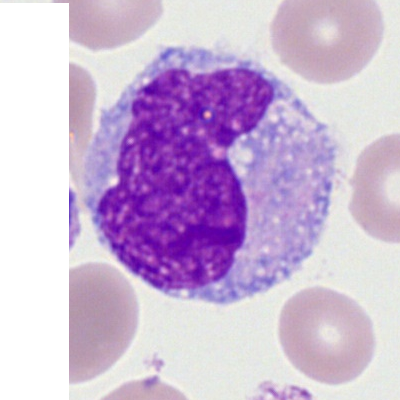The morphological class is monocyte.